Bone marrow aspirate smear: 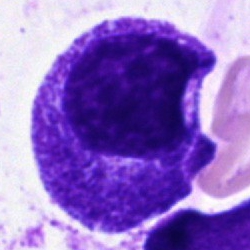Q: What is shown here?
A: A promyelocyte.